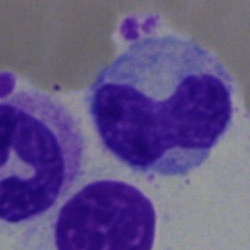 A stab cell on a bone marrow smear.